Bone marrow aspirate smear:
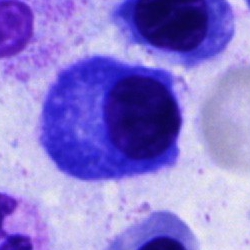

This is a plasma cell.